Bone marrow smear — 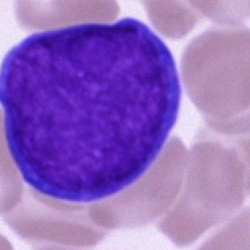
Cell — blast.